Single-cell crop; bone marrow aspirate smear:
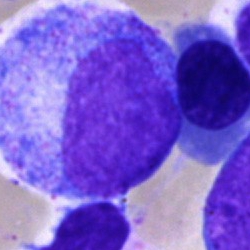 Morphology consistent with a promyelocyte.